Peripheral blood smear:
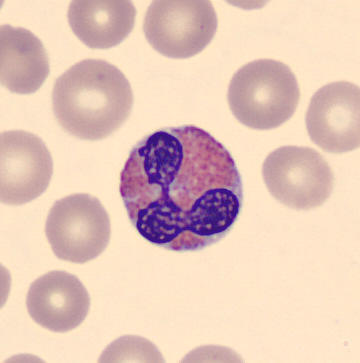 Specimen: peripheral blood film.
Classification: eosinophilic granulocyte.